Bone marrow smear
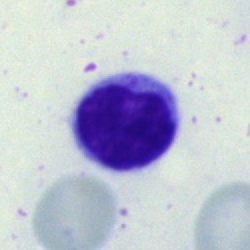 The morphological class is lymphocyte.